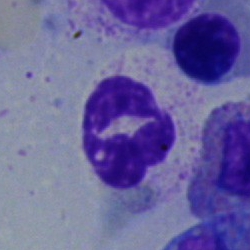{"cell_type": "neutrophil (segmented)", "lineage": "myeloid"}